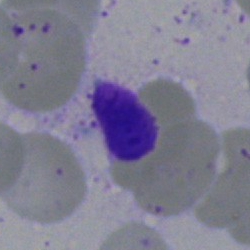 Specimen: bone marrow smear.
Morphological class: artefact.